Bone marrow smear
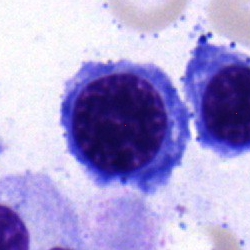
Morphology consistent with a normoblast.